Peripheral blood film: 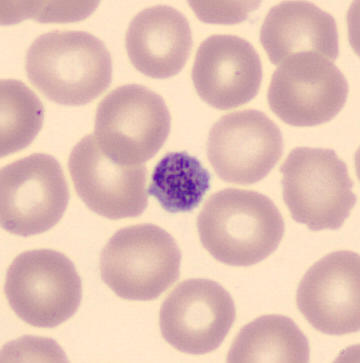

Impression — platelet (thrombocyte).